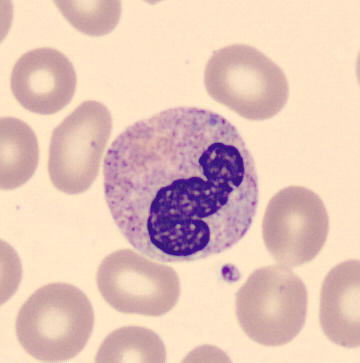
Q: What is shown here?
A: Stab cell.
Peripheral blood smear · single-cell crop.